Bone marrow aspirate smear — 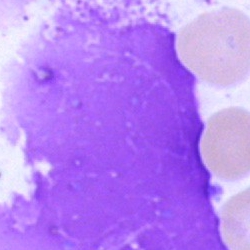
Morphology → artifact.